Bone marrow smear:
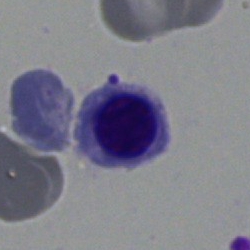
Morphology consistent with a normoblast.